Bone marrow smear · image size 250×250
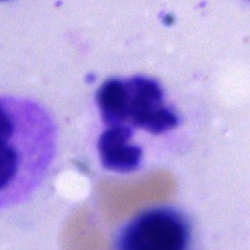Specimen: bone marrow smear.
Cell: segmented neutrophil.